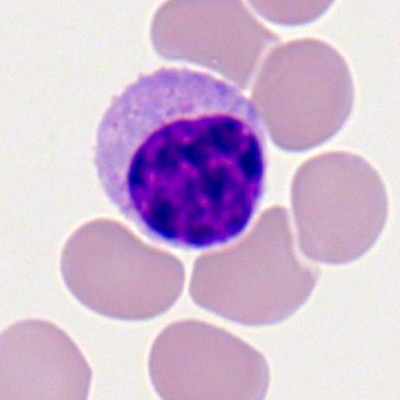

Impression → typical lymphocyte.